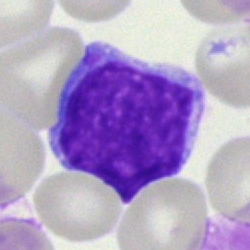 Cell — blast cell.